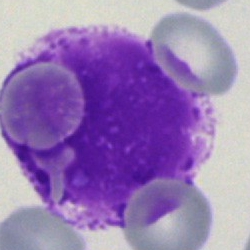 Q: What is shown here?
A: An artefact.